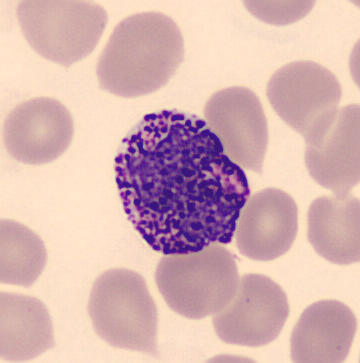This is a basophilic granulocyte.